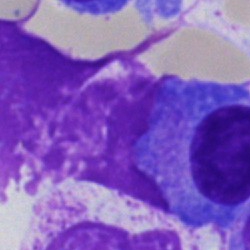 The cell shown is an artefact.